Bone marrow smear · May-Grünwald-Giemsa/Pappenheim stain — 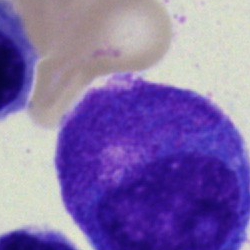Morphological class: progranulocyte.